Bone marrow aspirate smear: 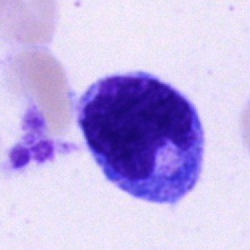Cell type: monocyte.